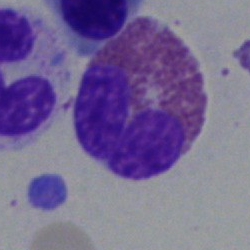
An eosinophilic granulocyte.